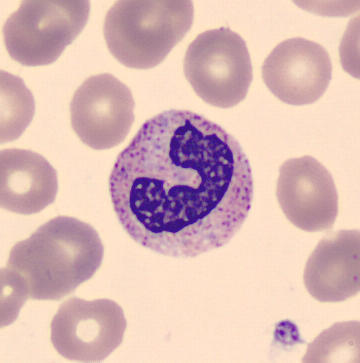
A band-form neutrophil.